Brightfield microscopy, 40× oil immersion · bone marrow smear
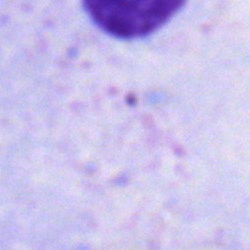 Cell — lymphocyte.